Bone marrow smear
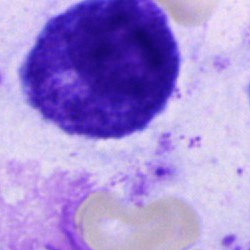
The morphological class is progranulocyte.